Brightfield microscopy, 40× oil immersion; bone marrow smear: 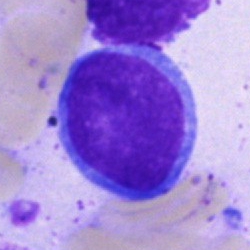 {"cell_type": "blast cell"}